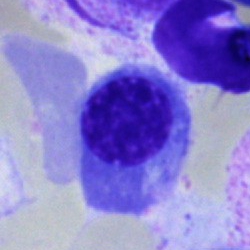A nucleated red cell on a bone marrow smear.